Bone marrow aspirate smear — 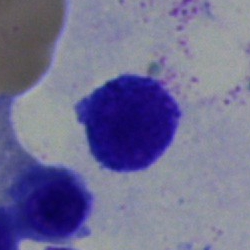

Lymphocyte.